Bone marrow smear — 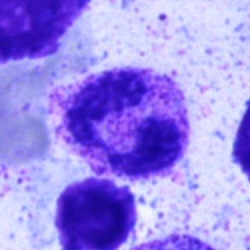
Q: What is the morphological classification of this cell?
A: A segmented neutrophil.